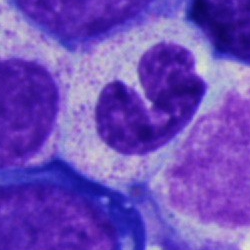

Cell at the center identified as a neutrophil (segmented).